Bone marrow aspirate smear. 250 by 250 pixels. May-Grünwald-Giemsa/Pappenheim stain:
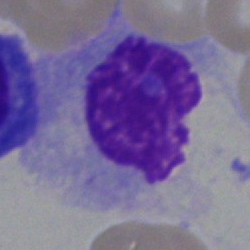

Classification: artifact.